Cropped around one cell · bone marrow smear: 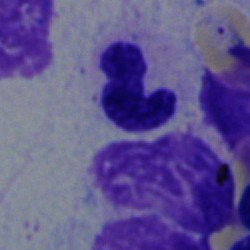 Morphology — segmented neutrophil.